Bone marrow smear; 250 by 250 pixels.
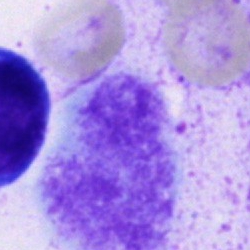Morphology consistent with an artifact.